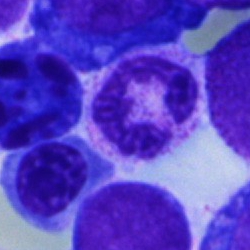Impression → polymorphonuclear neutrophil.